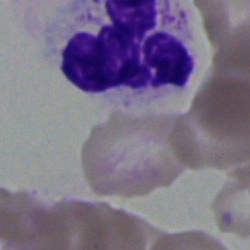

A segmented neutrophil.